Bone marrow aspirate smear.
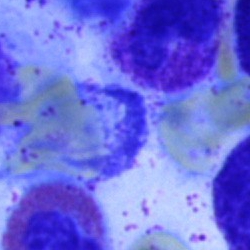

The morphological class is artefact.